Cell of interest centered in the field. Bone marrow smear. 40× objective, oil immersion — 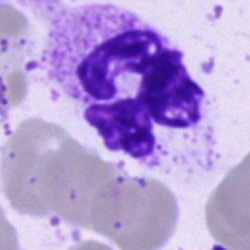

This is a segmented neutrophil.